Bone marrow aspirate smear.
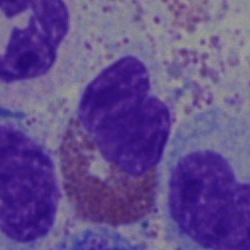

{"cell_type": "eosinophilic granulocyte", "lineage": "myeloid"}